Bone marrow aspirate smear — 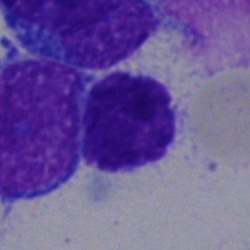 The cell shown is a lymphocyte.